Bone marrow smear: 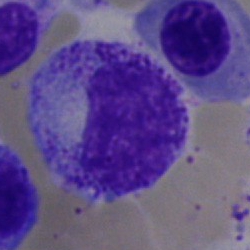Cell — promyelocyte.